Peripheral blood film.
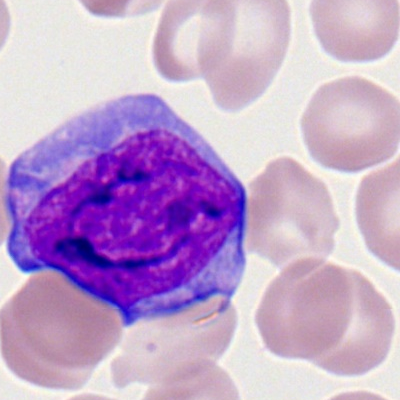

Q: What is the morphological classification of this cell?
A: It is a myeloid blast.